Bone marrow smear:
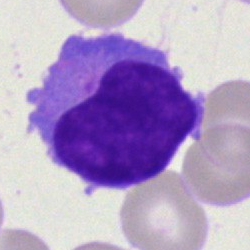 The cell is lymphocyte.